Bone marrow aspirate smear. Cell of interest centered in the field — 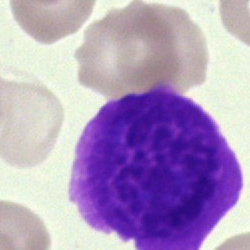 The classification is artifact.